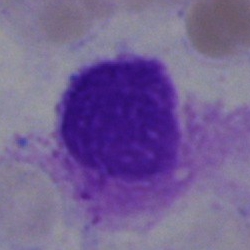 Cell at the center identified as an artifact.